Bone marrow smear. Brightfield, 40× oil-immersion objective: 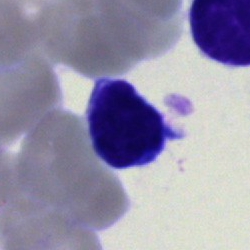A lymphocyte.